Peripheral blood film — 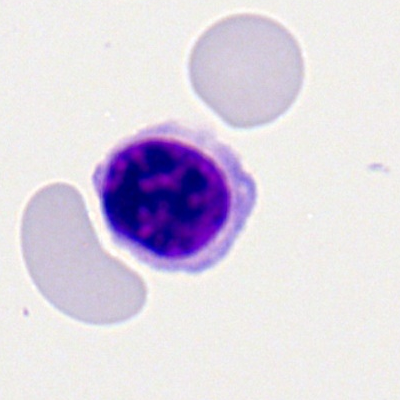

A lymphocyte.